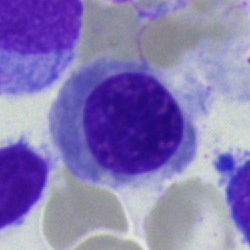

Q: What is the morphological classification of this cell?
A: Nucleated red blood cell.